Single-cell crop. Pappenheim-stained. Bone marrow smear — 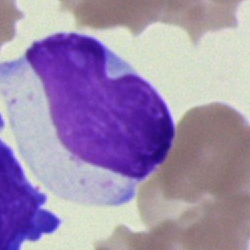
Morphology → blast cell.